Bone marrow aspirate smear:
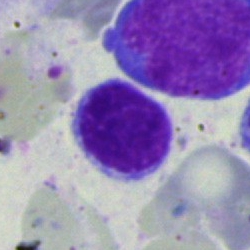
Lymphocyte.